Bone marrow smear
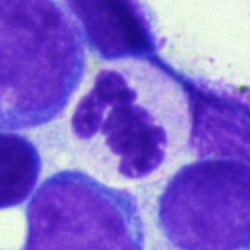 Morphology — neutrophil (segmented).